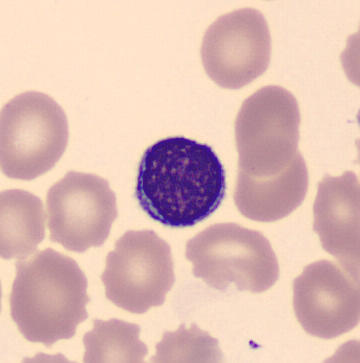Cell = lymphocyte.